Bone marrow smear: 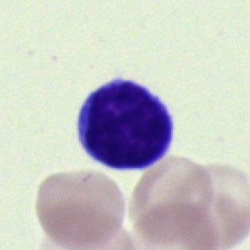
{"cell_type": "lymphocyte"}